Bone marrow smear
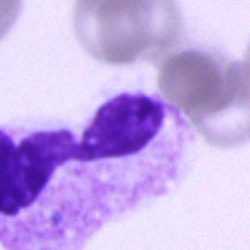Q: Identify the cell.
A: It is a polymorphonuclear neutrophil.